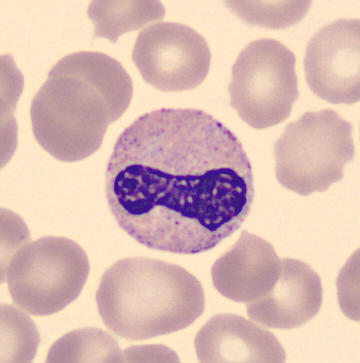
Peripheral blood film. Q: Identify the cell.
A: It is a band-form neutrophil.